Bone marrow aspirate smear — 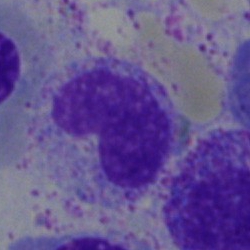
Band neutrophil.